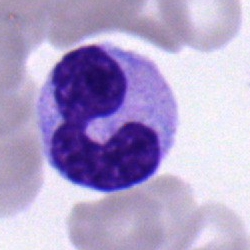Q: Which cell type is shown here?
A: This is a polymorphonuclear neutrophil.